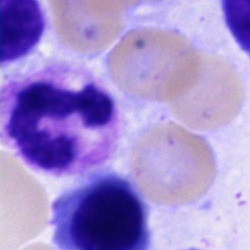 {"cell_type": "polymorphonuclear neutrophil", "lineage": "myeloid"}